Peripheral blood smear:
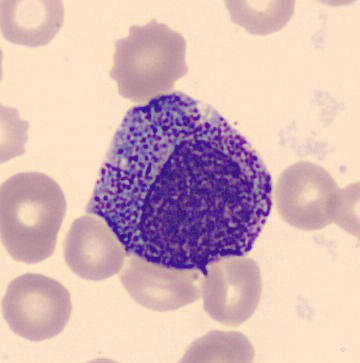

Morphology — promyelocyte.